Peripheral blood film:
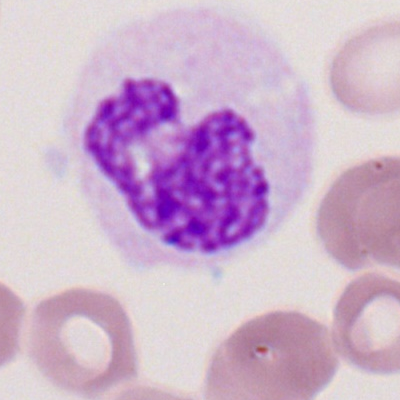Q: What is the morphological classification of this cell?
A: It is a polymorphonuclear neutrophil.